Field centered on one cell; bone marrow smear
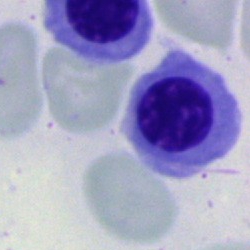
A nucleated red blood cell.